Bone marrow smear · cell of interest centered in the field · brightfield microscopy, 40× oil immersion:
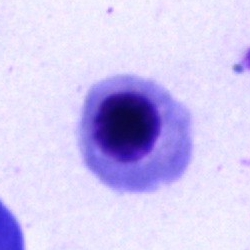 A nucleated red cell.